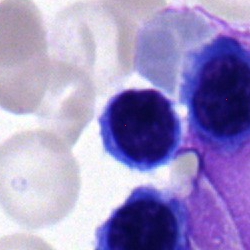 A lymphocyte.